Bone marrow aspirate smear. Brightfield microscopy, 40× oil immersion
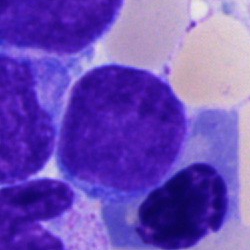

Q: Which cell type is shown here?
A: It is a blast.